Bone marrow aspirate smear — 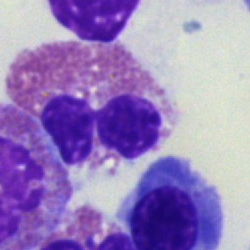Cell — eosinophil.